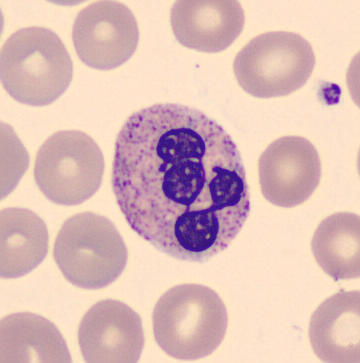

Peripheral blood smear showing a polymorphonuclear neutrophil.